Bone marrow aspirate smear.
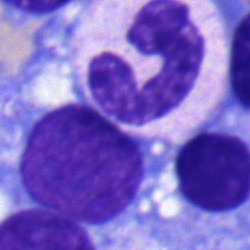 Q: What is shown here?
A: A band neutrophil.